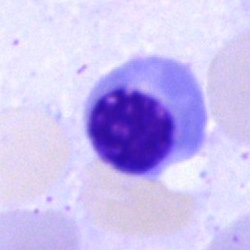Q: Identify the cell.
A: Nucleated red blood cell.